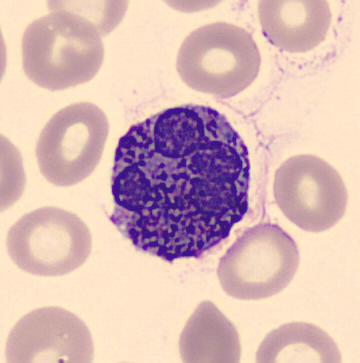
Identified as a basophilic granulocyte. Preparation: Peripheral blood film.